Bone marrow aspirate smear.
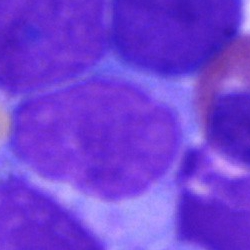
Morphology consistent with an artefact.